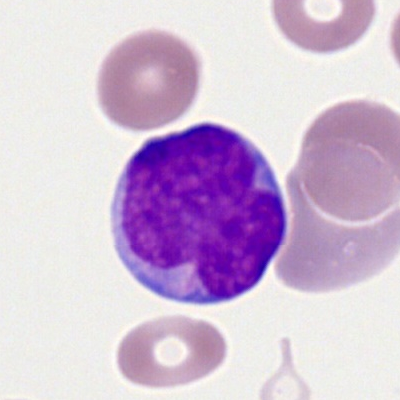 The cell shown is a myeloblast.